Bone marrow smear.
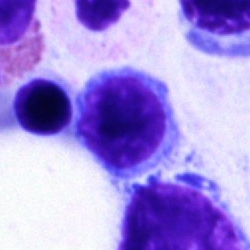Q: What cell is this?
A: Lymphocyte.